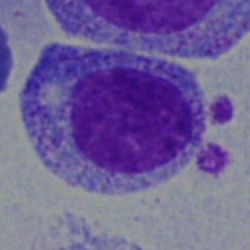The cell is myelocyte.